Automated cell imaging (CellaVision DM96); peripheral blood smear
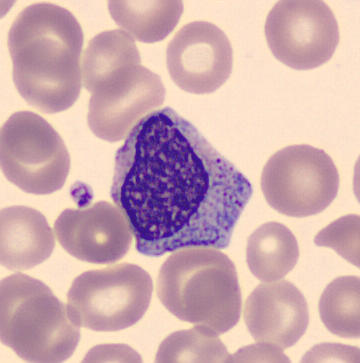
Morphological class = metamyelocyte.